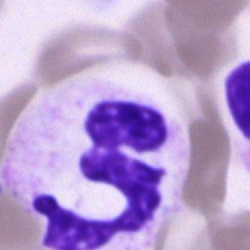

Cell type = polymorphonuclear neutrophil.